250×250; bone marrow aspirate smear; May-Grünwald-Giemsa/Pappenheim stain — 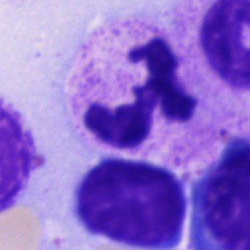
Specimen: bone marrow smear.
Cell: polymorphonuclear neutrophil.